Bone marrow aspirate smear
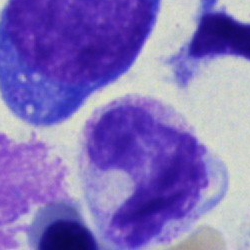
Specimen: bone marrow smear.
Morphological class: neutrophil (band).
Lineage: myeloid.